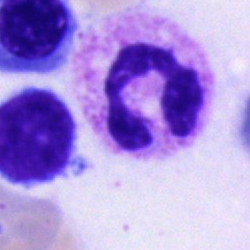This is a polymorphonuclear neutrophil.